Bone marrow smear; single-cell crop
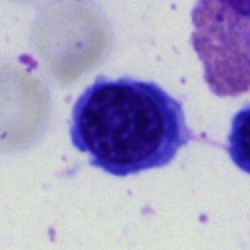 Morphology consistent with a nucleated red cell.